Bone marrow aspirate smear — 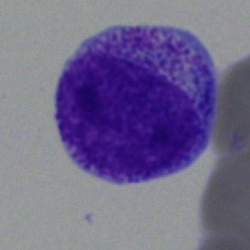 Morphological class: promyelocyte.